Bone marrow smear:
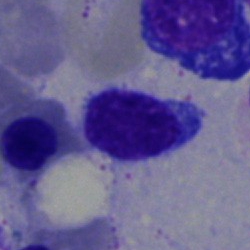
Lymphocyte.